Bone marrow smear
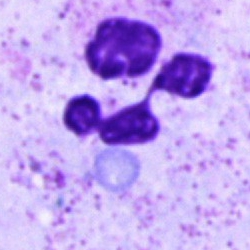Cell at the center identified as a segmented neutrophil.